Bone marrow smear
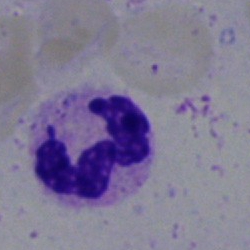 Classification = neutrophil (segmented).